40× oil immersion · bone marrow smear.
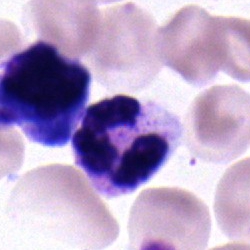
Specimen: bone marrow aspirate smear.
Morphological class: segmented neutrophil.